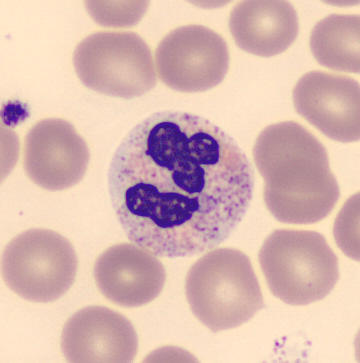Acquisition: Peripheral blood film.
{"cell_type": "segmented neutrophil"}